Bone marrow smear.
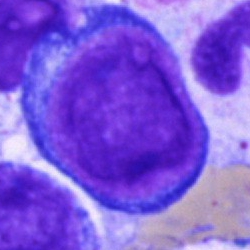Morphological class: pronormoblast.